Bone marrow aspirate smear — 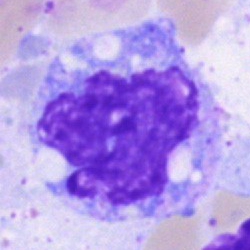Morphology consistent with a monocyte.